Bone marrow aspirate smear.
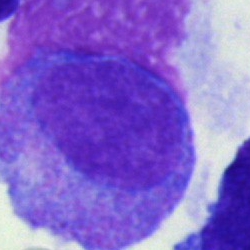

Q: What is the morphological classification of this cell?
A: Promyelocyte.